Field centered on one cell; bone marrow smear; MGG-stained.
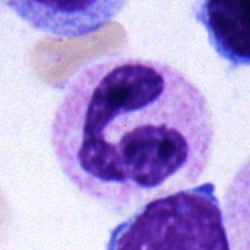A segmented neutrophil.